Bone marrow aspirate smear — 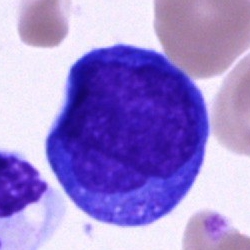 Cell type = blast.